Peripheral blood smear · image size 400×400 · Romanowsky-stained.
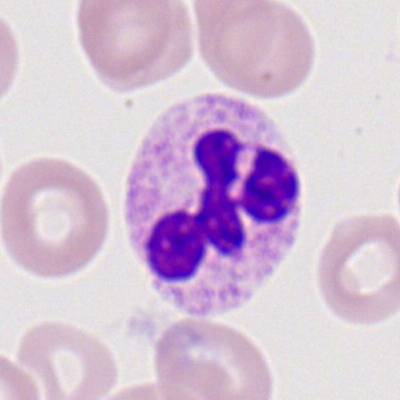

Q: Identify the cell.
A: A polymorphonuclear neutrophil.